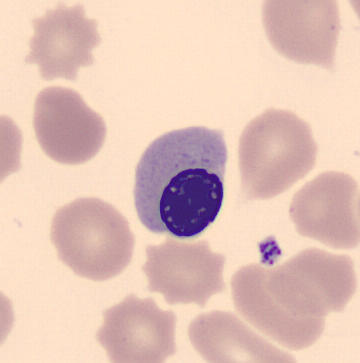 Morphological class — normoblast. Acquisition: Imaged on a CellaVision DM96 analyser. Image size 360×363. Peripheral blood smear.